Cell of interest centered in the field · bone marrow aspirate smear
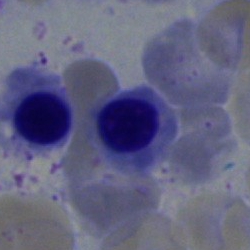
This is an erythroblast.